Bone marrow smear; 40× objective, oil immersion:
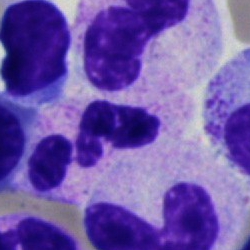

This is a polymorphonuclear neutrophil.